Brightfield, 40× oil-immersion objective; bone marrow smear.
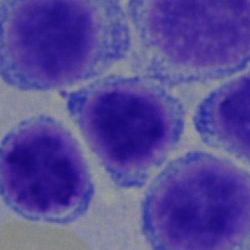
Showing a lymphocyte.